Peripheral blood film. Field centered on one cell: 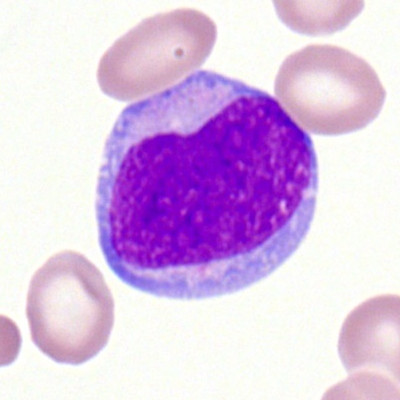
{"cell_type": "myeloid blast", "lineage": "myeloid"}